Peripheral blood film. Cropped around one cell.
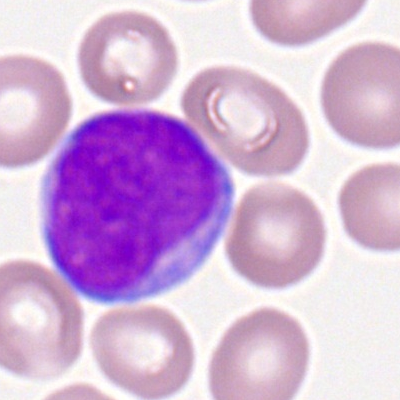Specimen: peripheral blood smear.
Cell: myeloid blast.
Lineage: myeloid.